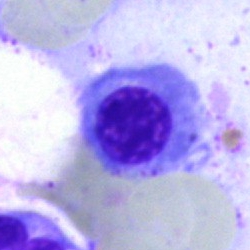{"cell_type": "nucleated red blood cell", "lineage": "erythroid"}